Peripheral blood film — 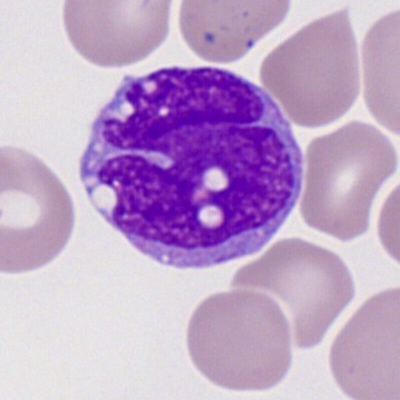
Specimen: peripheral blood film.
Cell type: monocyte.